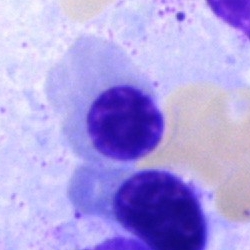 Morphology — normoblast.